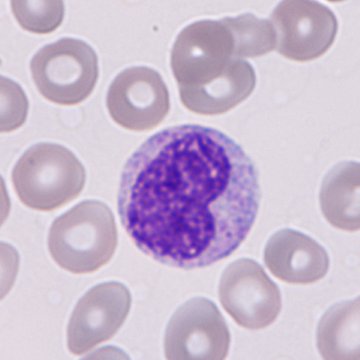
Q: What cell is this?
A: It is an immature granulocyte (promyelocyte, myelocyte or metamyelocyte). Image: Single-cell crop · peripheral blood film.